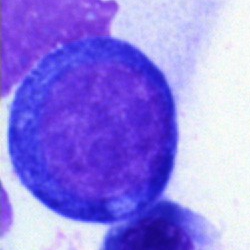
Classification — proerythroblast.